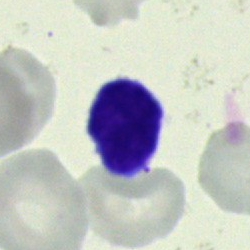
Q: Which cell type is shown here?
A: It is a lymphocyte.